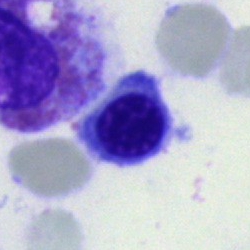

{"cell_type": "nucleated red blood cell", "lineage": "erythroid"}